100× objective, oil immersion. Romanowsky stain. Peripheral blood film: 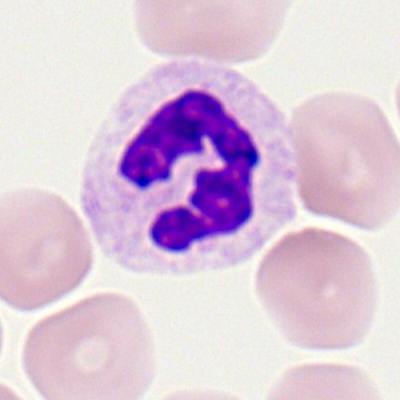 This is a segmented neutrophil.